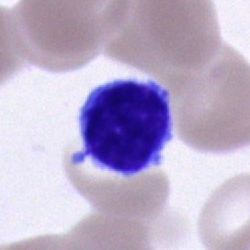
Morphology → lymphocyte.